Bone marrow smear:
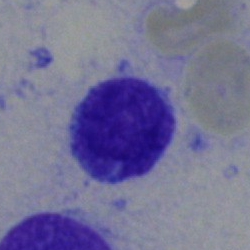
This is a lymphocyte.